Bone marrow smear · MGG-stained · cell of interest centered in the field: 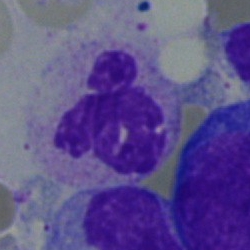
This is a polymorphonuclear neutrophil.